Bone marrow smear. Pappenheim-stained
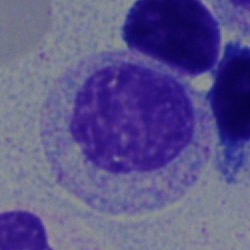 Q: What type of cell is this?
A: This is a myelocyte.